Bone marrow smear: 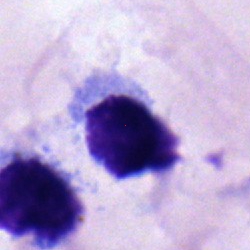 Morphology → erythroblast.